Bone marrow smear
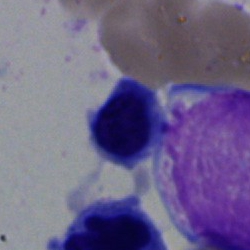A normoblast.